Bone marrow aspirate smear:
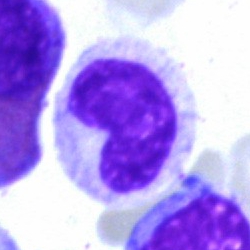 Cell at the center identified as a band-form neutrophil.